Bone marrow smear: 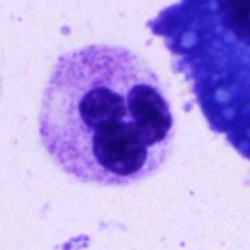The morphological class is segmented neutrophil.